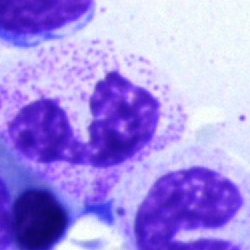 Specimen: bone marrow smear.
Cell type: segmented neutrophil.